40× oil immersion · bone marrow aspirate smear · May-Grünwald-Giemsa/Pappenheim stain: 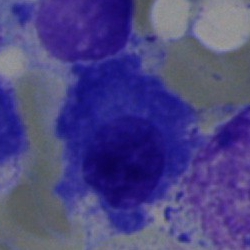
Specimen: bone marrow aspirate smear.
Morphological class: plasma cell.